Bone marrow smear
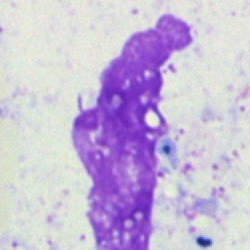 This is an artifact.